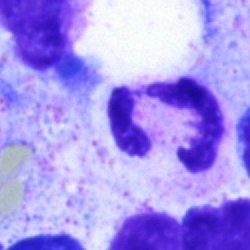Specimen: bone marrow aspirate smear.
Cell type: polymorphonuclear neutrophil.